Bone marrow aspirate smear: 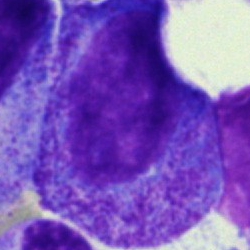
Classification = progranulocyte.